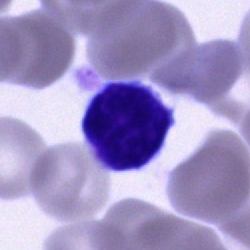
Morphological class: lymphocyte.